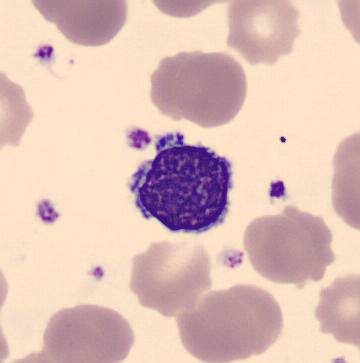
From a peripheral blood smear: a lymphocyte.